Peripheral blood smear — 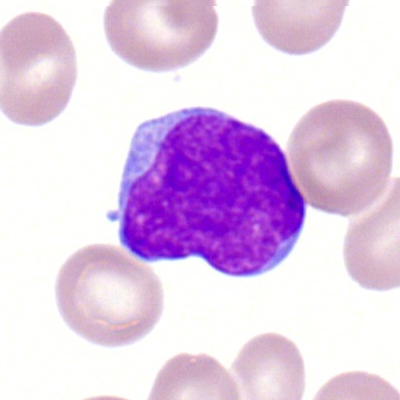Impression → myeloid blast.